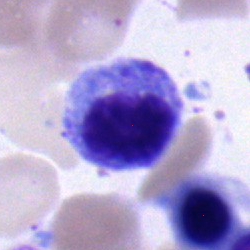 Specimen: bone marrow smear.
Cell type: myelocyte.
Lineage: myeloid.